40× objective, oil immersion; bone marrow smear; 250 by 250 pixels.
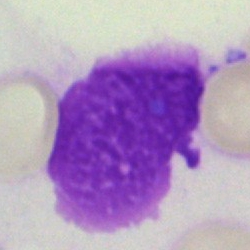

{"cell_type": "artifact"}